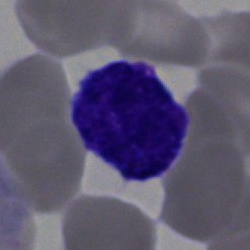
The cell type is lymphocyte.